Bone marrow aspirate smear; Pappenheim-stained: 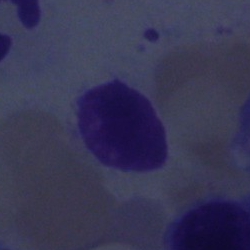Morphology → lymphocyte.